Bone marrow smear:
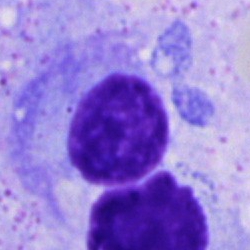 {"cell_type": "plasmacyte"}